Bone marrow aspirate smear: 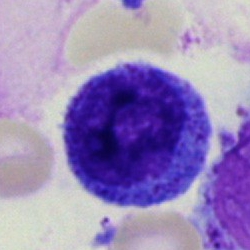Cell type: progranulocyte.